Bone marrow smear.
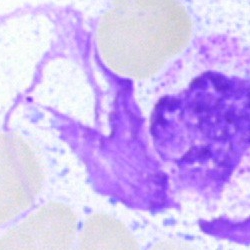
Q: What is shown here?
A: It is an artifact.